Bone marrow aspirate smear: 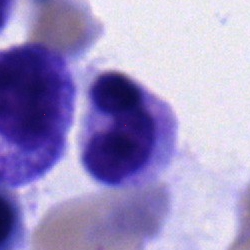 Q: What is the morphological classification of this cell?
A: This is a band neutrophil.